40× objective, oil immersion · 250 by 250 pixels · bone marrow aspirate smear.
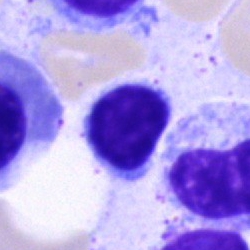The cell shown is a lymphocyte.